Bone marrow aspirate smear
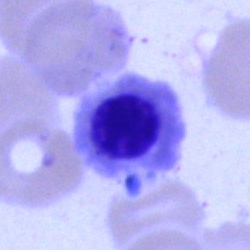 This is a nucleated red cell.